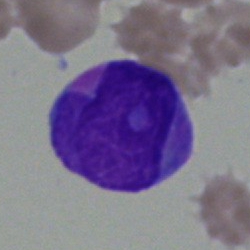Q: What is shown here?
A: It is a blast cell.